Bone marrow smear; 250×250
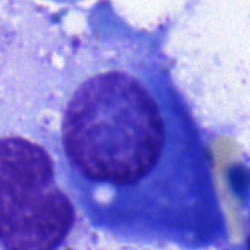

Impression — plasmacyte.